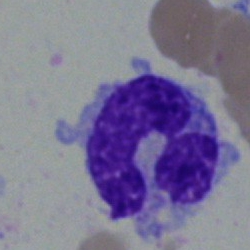

Morphology consistent with a monocyte.